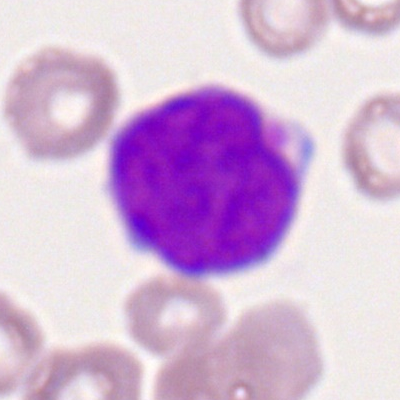

Peripheral blood film, cell at the center — myeloblast.